Image size 250×250. Bone marrow smear. May-Grünwald-Giemsa stain:
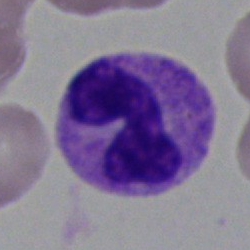 Cell at the center identified as a polymorphonuclear neutrophil.